Bone marrow aspirate smear — 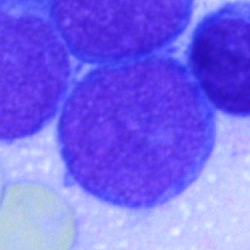

A blast.